Bone marrow smear
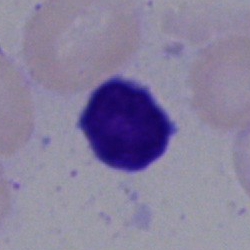 Q: What cell is this?
A: This is a lymphocyte.